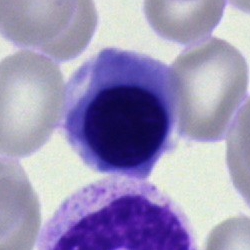
Morphology — normoblast.